Bone marrow smear — 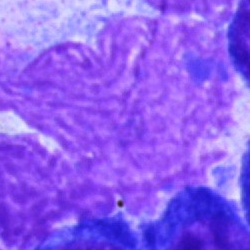 The cell type is artefact.